Bone marrow aspirate smear; brightfield microscopy, 40× oil immersion: 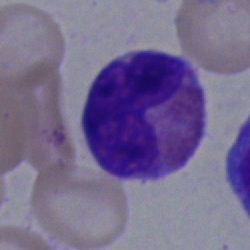 This is an eosinophil.